Peripheral blood film: 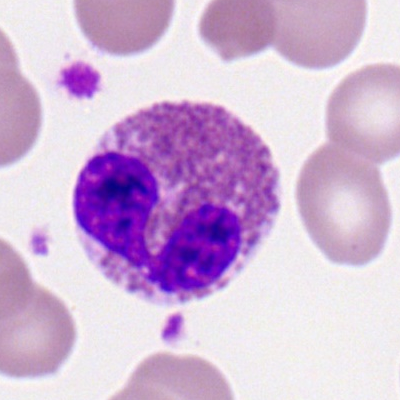

Classification: eosinophil.